250×250 · MGG-stained · bone marrow aspirate smear — 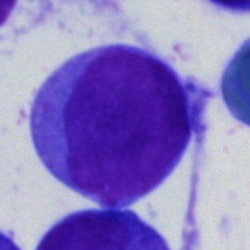 Cell = blast cell.